Pappenheim-stained · bone marrow aspirate smear:
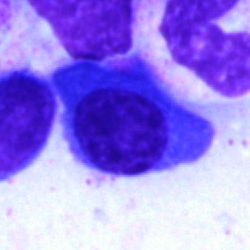The cell shown is a normoblast.